Bone marrow aspirate smear
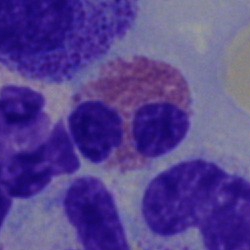

This is an eosinophilic granulocyte.